Bone marrow smear:
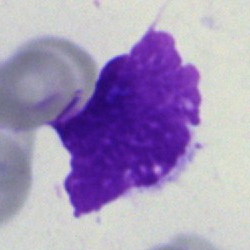Impression — artefact.